Bone marrow aspirate smear:
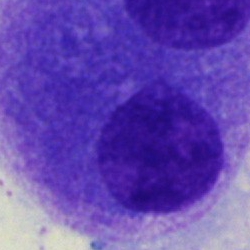

Q: What cell is this?
A: It is an other cell.